Bone marrow aspirate smear: 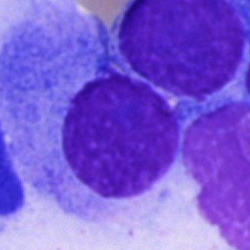
Cell at the center identified as a plasmacyte.